250 by 250 pixels. Bone marrow smear:
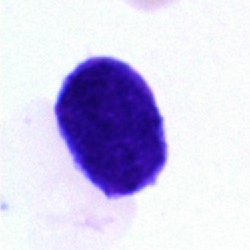

Blast cell.